Single-cell crop; bone marrow aspirate smear; May-Grünwald-Giemsa/Pappenheim stain — 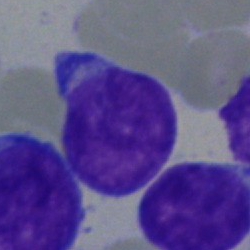
Cell: blast.